Peripheral blood smear — 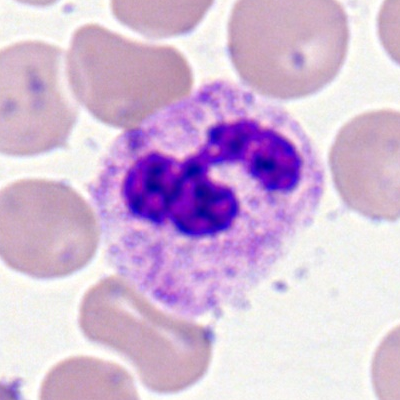
Morphological class — polymorphonuclear neutrophil.